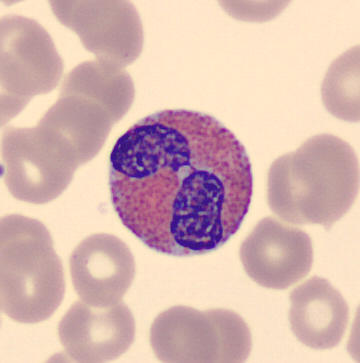
Classification = eosinophil.
Peripheral blood film.